Bone marrow aspirate smear — 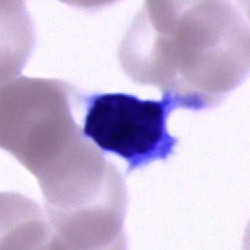Q: What cell is this?
A: An unidentifiable cell.